Bone marrow aspirate smear. May-Grünwald-Giemsa/Pappenheim stain: 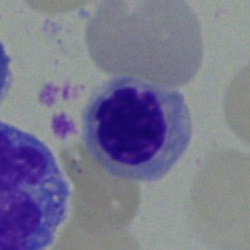

Specimen: bone marrow smear.
Cell: nucleated red blood cell.
Lineage: erythroid.